Brightfield microscopy, 40× oil immersion; bone marrow aspirate smear: 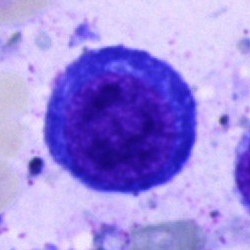 Specimen: bone marrow aspirate smear.
Classification: proerythroblast.
Lineage: erythroid.